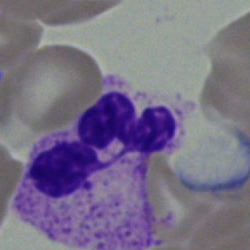

Q: Identify the cell.
A: It is a neutrophil (segmented).